Bone marrow aspirate smear; brightfield, 40× oil-immersion objective — 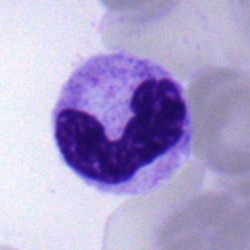 Impression — stab cell.